Bone marrow smear · field centered on one cell — 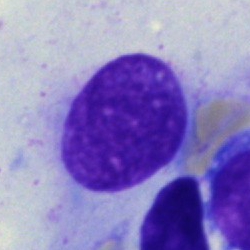
Morphology — artefact.